Bone marrow smear; MGG-stained; brightfield microscopy, 40× oil immersion — 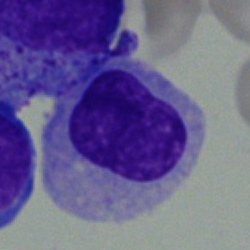Cell at the center identified as a myelocyte.